40× objective, oil immersion. Bone marrow smear. Cropped around one cell.
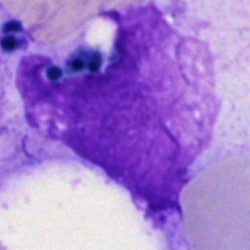 Q: What is shown here?
A: An artefact.